M8 digital microscope (Precipoint), 100× oil immersion. Peripheral blood smear.
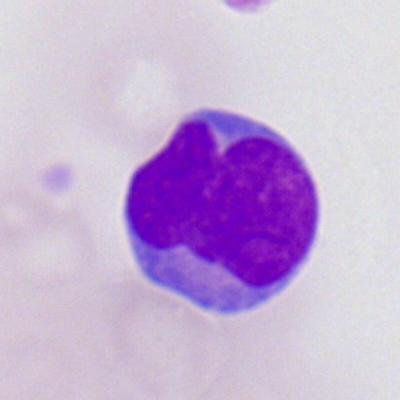

Cell at the center identified as a myeloblast.